Bone marrow aspirate smear; 250 by 250 pixels; single-cell crop.
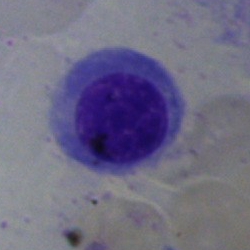 Q: What cell is this?
A: This is an erythroblast.